Bone marrow smear; May-Grünwald-Giemsa stain:
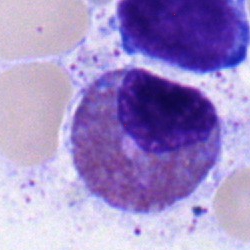

Cell type: eosinophilic granulocyte.